Bone marrow smear — 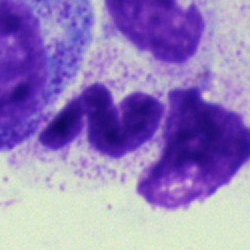

Morphological class: segmented neutrophil.